Bone marrow smear.
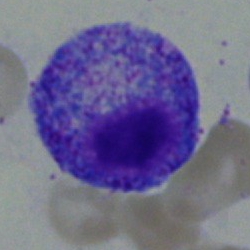 Cell = progranulocyte.